Bone marrow smear:
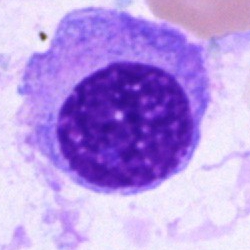
The cell shown is a plasmacyte.